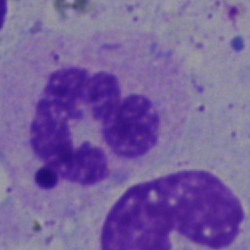 Cell type: neutrophil (segmented).